Bone marrow smear.
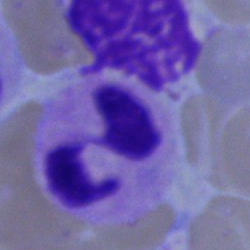

Morphology — polymorphonuclear neutrophil.